Peripheral blood smear
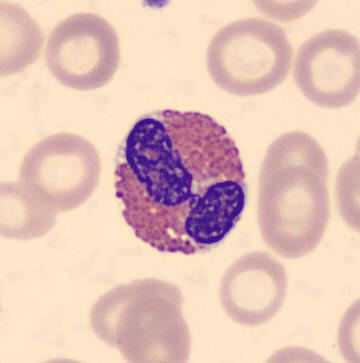 Morphology → eosinophil.